Bone marrow aspirate smear — 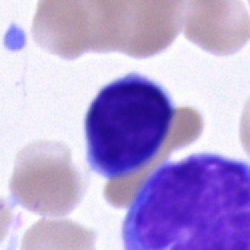
Q: Identify the cell.
A: Lymphocyte.